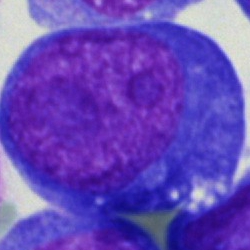
{"cell_type": "blast"}